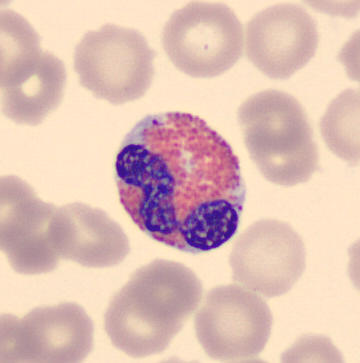

Peripheral blood film, cell at the center — eosinophilic granulocyte.